Bone marrow aspirate smear:
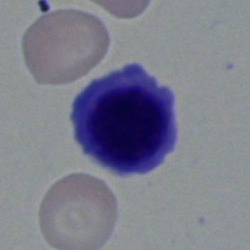

Specimen: bone marrow smear.
Morphological class: normoblast.